40× objective, oil immersion. Bone marrow smear. 250 by 250 pixels:
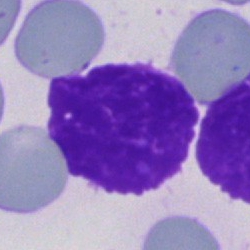

{"cell_type": "artifact"}